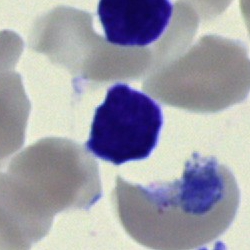Morphology — lymphocyte.